Peripheral blood film:
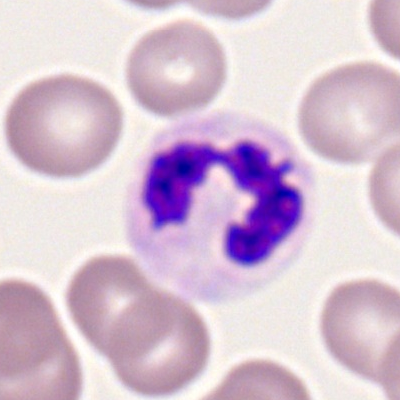 Classification — segmented neutrophil.